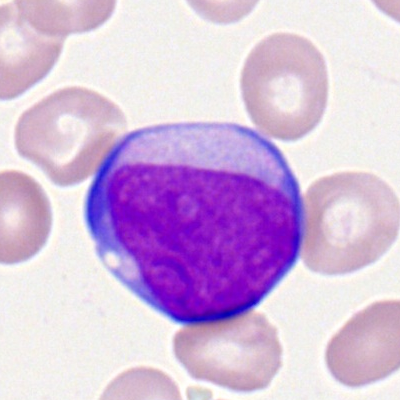 Specimen: peripheral blood smear.
Cell type: myeloid blast.